40× objective, oil immersion · bone marrow aspirate smear
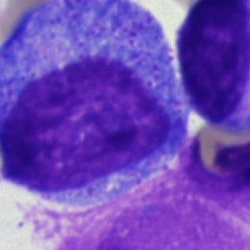Morphological class: promyelocyte.